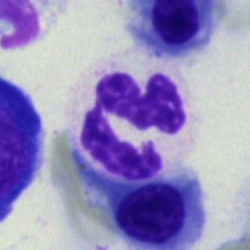Impression — polymorphonuclear neutrophil.